Bone marrow aspirate smear: 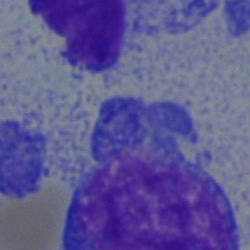

Specimen: bone marrow smear.
Classification: blast cell.